Peripheral blood smear: 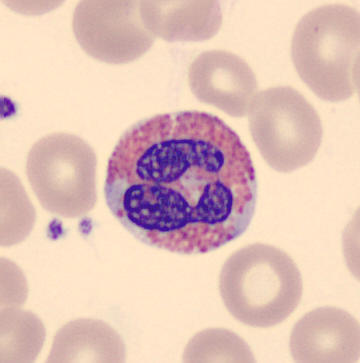

Q: What cell is this?
A: Eosinophilic granulocyte.